Bone marrow aspirate smear.
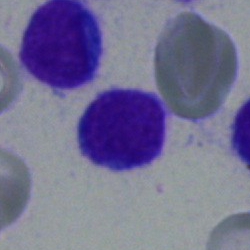
{"cell_type": "lymphocyte"}